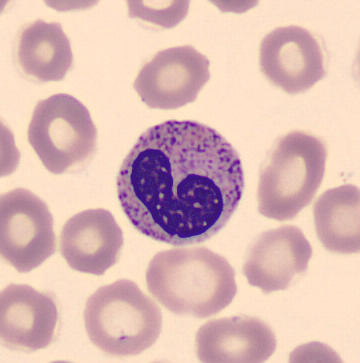Morphological class — band-form neutrophil.

Preparation: May-Grünwald-Giemsa-stained · peripheral blood smear · imaged on a CellaVision DM96 analyser.